Bone marrow aspirate smear:
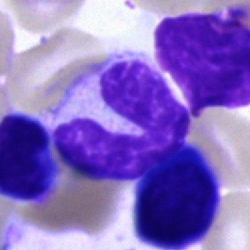 Morphology consistent with a band neutrophil.